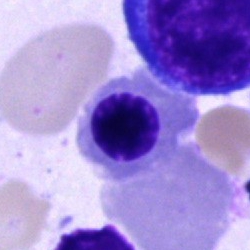 Specimen: bone marrow smear.
Cell type: nucleated red blood cell.
Lineage: erythroid.